Bone marrow smear; May-Grünwald-Giemsa stain
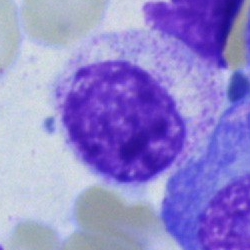

Q: What cell is this?
A: It is a myelocyte.